Bone marrow smear: 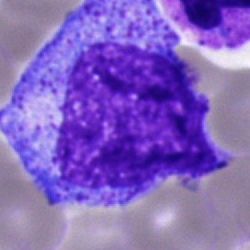
Cell = promyelocyte.